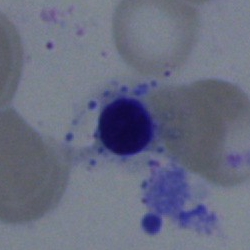A nucleated red blood cell on a bone marrow smear.